100× objective, oil immersion. Peripheral blood smear. Single-cell crop: 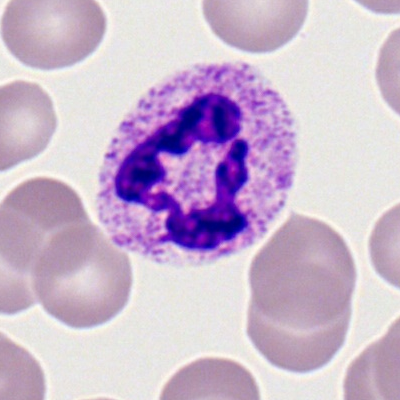
Cell type — segmented neutrophil.